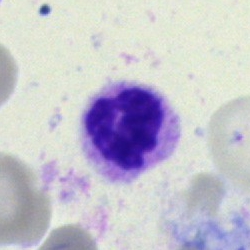
Specimen: bone marrow smear.
Cell: polymorphonuclear neutrophil.